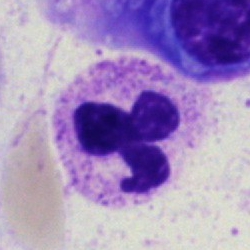Cell — neutrophil (segmented).